Bone marrow aspirate smear
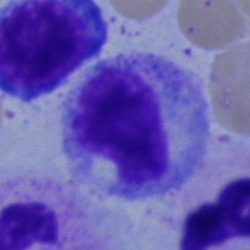 Specimen: bone marrow smear.
Morphological class: metamyelocyte.
Lineage: myeloid.